Bone marrow aspirate smear — 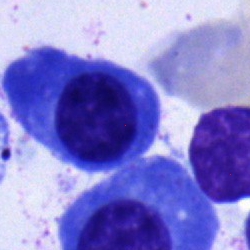A plasmacyte.